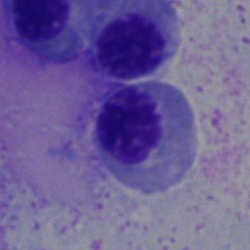
Cell = normoblast.